Bone marrow smear; May-Grünwald-Giemsa/Pappenheim stain; brightfield, 40× oil-immersion objective: 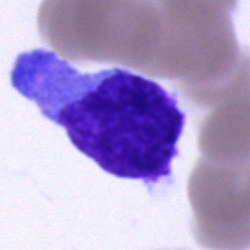
Classification — blast cell.